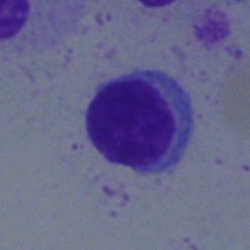Q: What is the morphological classification of this cell?
A: It is a lymphocyte.